Romanowsky-stained. Cell of interest centered in the field. Peripheral blood smear: 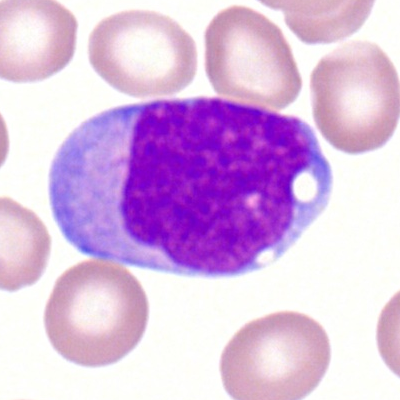 Showing a myeloblast.